250×250 px · bone marrow aspirate smear
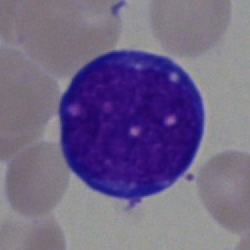

Classification — blast.